Bone marrow smear · 250×250 px · brightfield, 40× oil-immersion objective
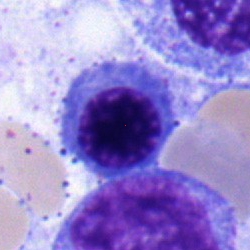

Morphological class — nucleated red cell.